Bone marrow smear — 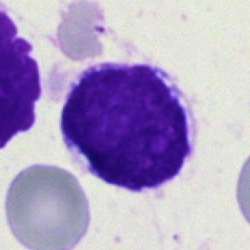

Q: What type of cell is this?
A: It is a blast.